Field centered on one cell; bone marrow aspirate smear: 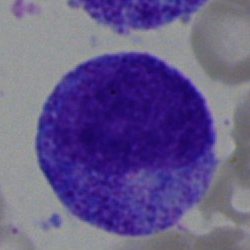Showing a promyelocyte.